40× objective, oil immersion; May-Grünwald-Giemsa/Pappenheim stain; bone marrow smear — 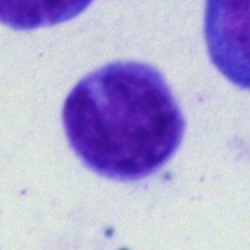 The cell shown is a monocyte.